Bone marrow smear — 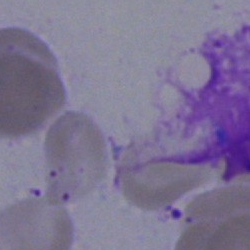Cell type — artifact.